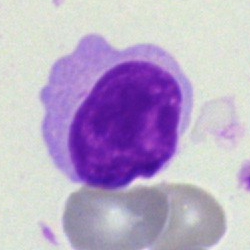Cell type = lymphocyte.